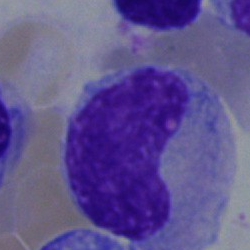Specimen: bone marrow aspirate smear.
Classification: metamyelocyte.